Bone marrow smear — 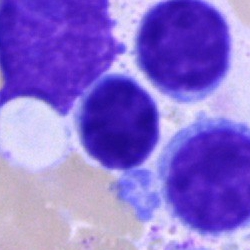

Specimen: bone marrow aspirate smear.
Cell: lymphocyte.